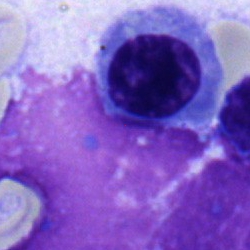

Q: Identify the cell.
A: Nucleated red blood cell.